Bone marrow aspirate smear.
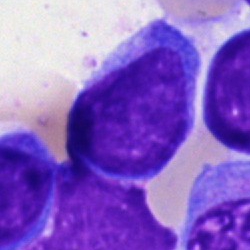 Specimen: bone marrow smear.
Cell type: blast.